Bone marrow aspirate smear. 250×250
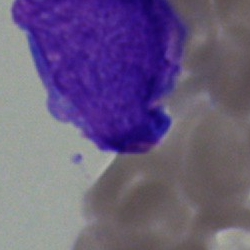 Showing a blast.